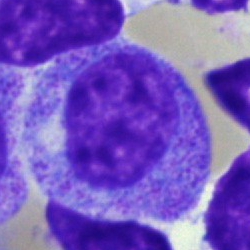

Morphological class — promyelocyte.